Field centered on one cell; bone marrow aspirate smear:
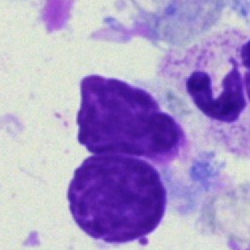The cell shown is an artifact.